Bone marrow smear · Pappenheim-stained: 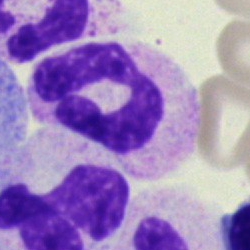
Impression — neutrophil (segmented).